Peripheral blood smear · 360×363 · May Grünwald-Giemsa stain: 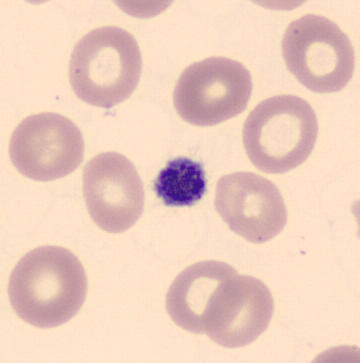
Cell type: thrombocyte.